May-Grünwald-Giemsa stain · bone marrow aspirate smear · single-cell crop — 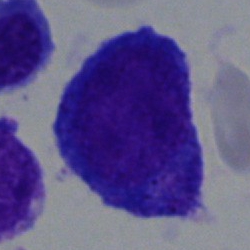

Q: What type of cell is this?
A: It is a progranulocyte.